Bone marrow smear · brightfield microscopy, 40× oil immersion — 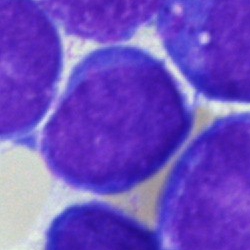
Q: Which cell type is shown here?
A: A blast.